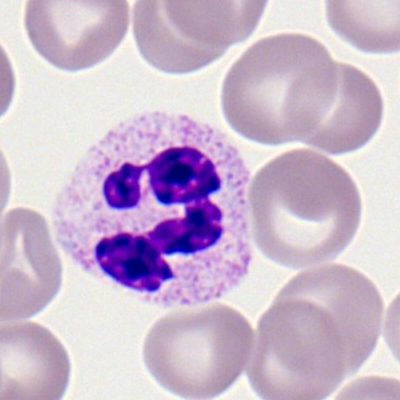

Peripheral blood smear showing a polymorphonuclear neutrophil.